40× objective, oil immersion · bone marrow aspirate smear — 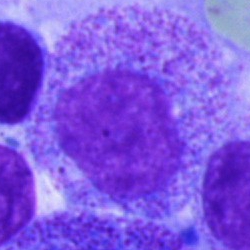

A myelocyte.